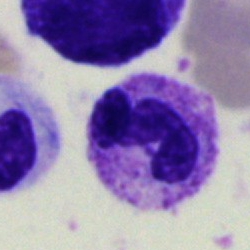Single-cell crop from a bone marrow smear: segmented neutrophil.